Pappenheim-stained. Bone marrow aspirate smear — 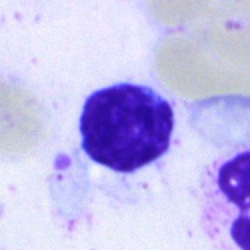Showing a lymphocyte.